Bone marrow aspirate smear · 250×250 · cell of interest centered in the field
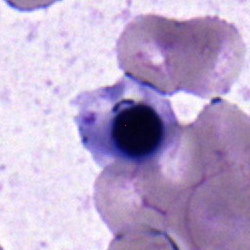 Q: Identify the cell.
A: Nucleated red blood cell.